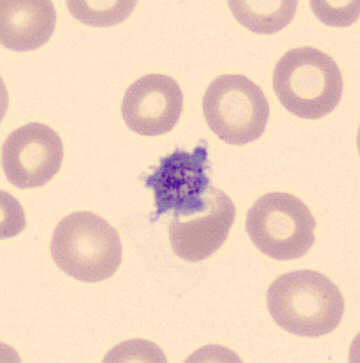Acquisition: Peripheral blood smear.
Platelet (thrombocyte).